250×250 px · bone marrow aspirate smear.
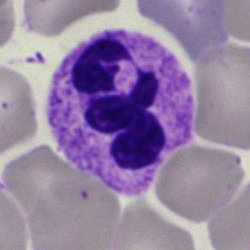This is a polymorphonuclear neutrophil.